May-Grünwald-Giemsa/Pappenheim stain. Field centered on one cell. Bone marrow smear
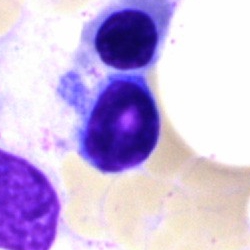
A lymphocyte.